Bone marrow smear
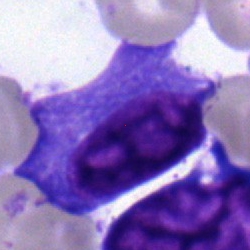

Specimen: bone marrow smear.
Cell: plasma cell.
Lineage: lymphoid.